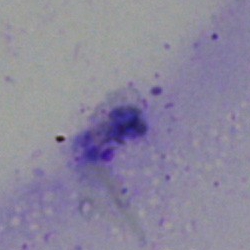Cell: artefact.